Bone marrow aspirate smear: 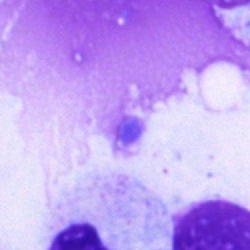

Morphology consistent with an artifact.